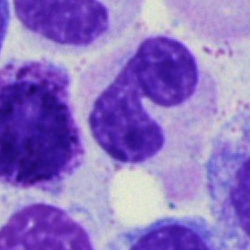

A polymorphonuclear neutrophil on a bone marrow smear.